Bone marrow aspirate smear:
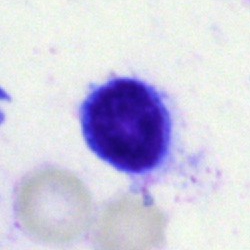This is a lymphocyte.